Bone marrow aspirate smear. 250×250:
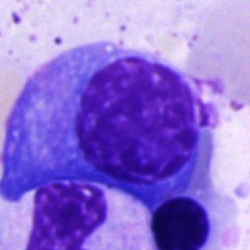Morphology consistent with a plasma cell.